Bone marrow smear — 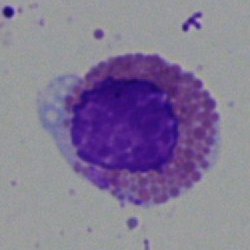 This is an eosinophilic granulocyte.